MGG-stained. Bone marrow aspirate smear
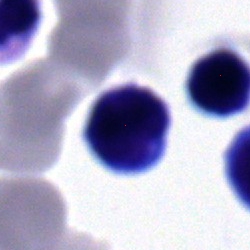
Morphology consistent with a lymphocyte.